Bone marrow smear. Field centered on one cell: 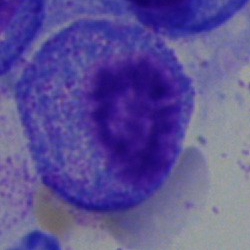

Morphology → promyelocyte.